Bone marrow aspirate smear — 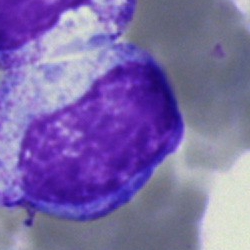

Classification: progranulocyte.